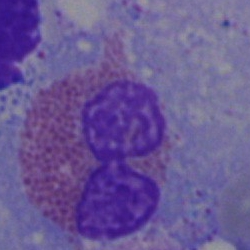
Q: What is the morphological classification of this cell?
A: Eosinophilic granulocyte.